May-Grünwald-Giemsa stain; bone marrow aspirate smear — 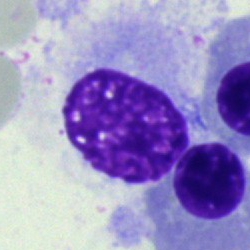Showing an artifact.